250 by 250 pixels. Bone marrow smear
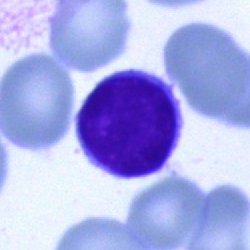
Lymphocyte.